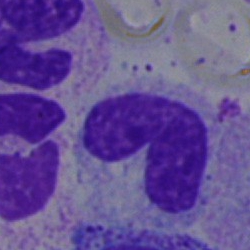
Specimen: bone marrow aspirate smear.
Cell: band neutrophil.
Lineage: myeloid.